Bone marrow aspirate smear
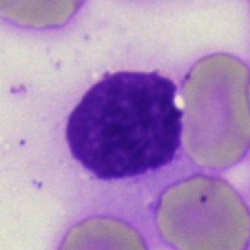 Specimen: bone marrow smear.
Cell: artefact.